Cropped around one cell · bone marrow smear: 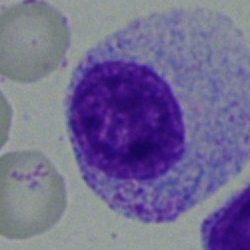Cell type: myelocyte.